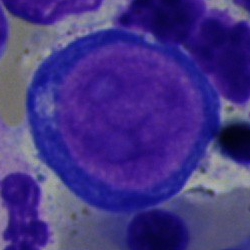{"cell_type": "pronormoblast", "lineage": "erythroid"}